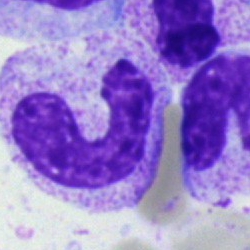
Stab cell.